Brightfield, 40× oil-immersion objective · May-Grünwald-Giemsa/Pappenheim stain · bone marrow smear: 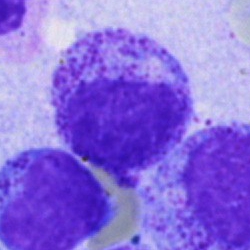

This is a myelocyte.